Peripheral blood smear; 360×363 px: 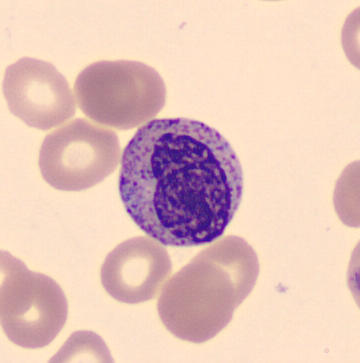
The cell shown is a myelocyte.